Bone marrow aspirate smear
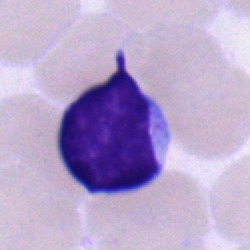Q: Identify the cell.
A: A lymphocyte.